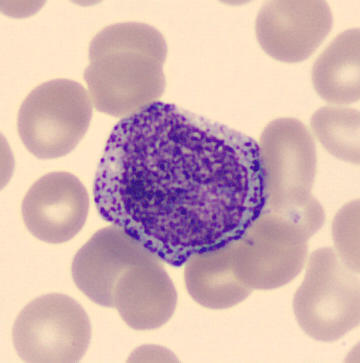Q: Identify the cell.
A: A promyelocyte.